Bone marrow aspirate smear: 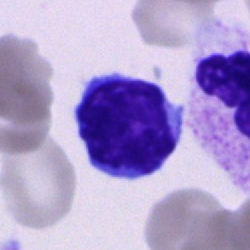

The cell type is lymphocyte.